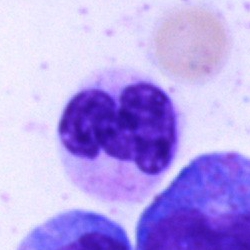 Specimen: bone marrow smear.
Cell: segmented neutrophil.
Lineage: myeloid.